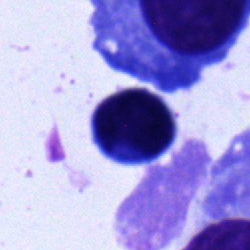
A lymphocyte.